Bone marrow smear:
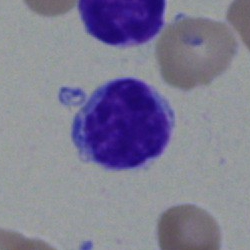 Morphology consistent with a lymphocyte.